Bone marrow smear: 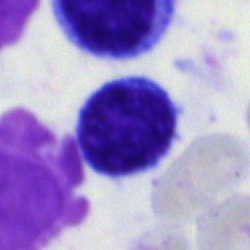 Q: Which cell type is shown here?
A: Lymphocyte.